Bone marrow smear · May-Grünwald-Giemsa stain: 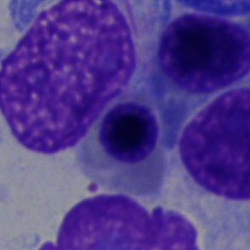Specimen: bone marrow smear.
Classification: erythroblast.
Lineage: erythroid.